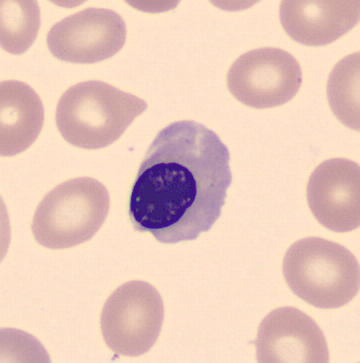
Q: What is this?
A: This is a nucleated red cell.

Acquisition: Peripheral blood smear; MGG stain; single-cell crop.